Cropped around one cell; bone marrow aspirate smear; brightfield microscopy, 40× oil immersion
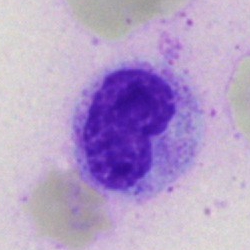

Classification — metamyelocyte.